Bone marrow aspirate smear; 40× objective, oil immersion; single-cell crop: 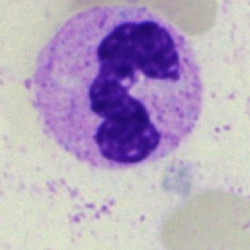 Cell = segmented neutrophil.